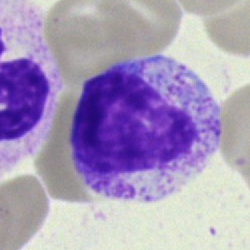

Impression → myelocyte.